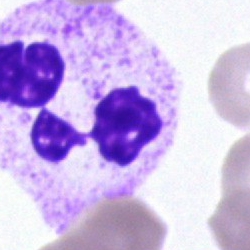
Morphology → polymorphonuclear neutrophil.